Peripheral blood film · single-cell crop: 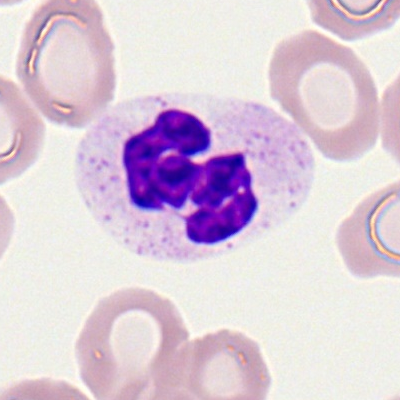
This is a neutrophil (segmented).